Bone marrow aspirate smear: 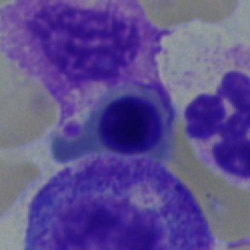

Impression — normoblast.